Bone marrow smear.
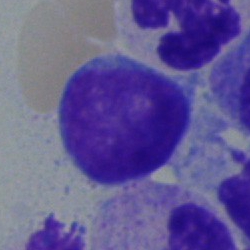
The cell shown is a blast.